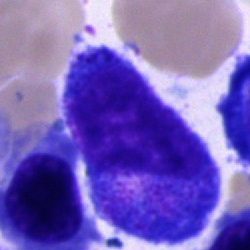
The cell type is progranulocyte.